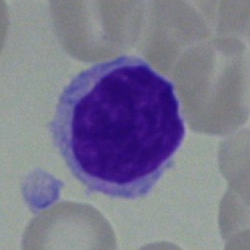 This is a lymphocyte.